MGG-stained · bone marrow aspirate smear · 40× objective, oil immersion.
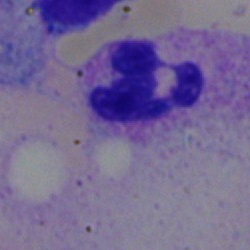 The cell type is polymorphonuclear neutrophil.